Peripheral blood smear.
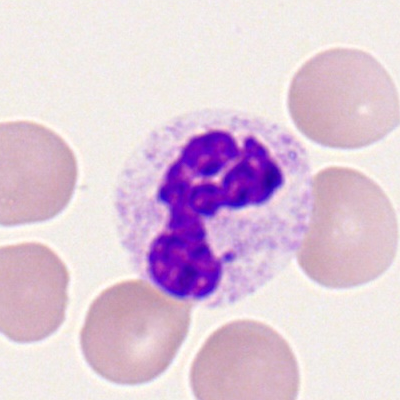
Specimen: peripheral blood smear.
Cell: polymorphonuclear neutrophil.